Bone marrow aspirate smear. Field centered on one cell. May-Grünwald-Giemsa/Pappenheim stain:
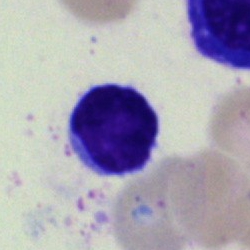 A lymphocyte.